Bone marrow aspirate smear — 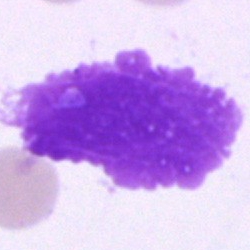
Impression — artefact.